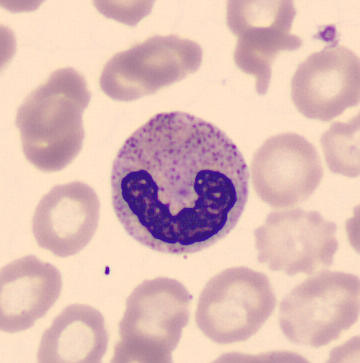{"cell_type": "band-form neutrophil"} Image: Peripheral blood film.